Bone marrow smear. MGG-stained: 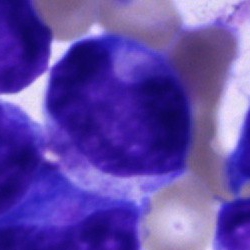
{"cell_type": "blast"}